Bone marrow smear: 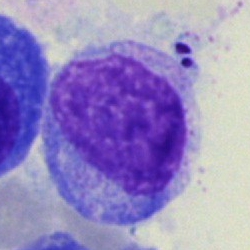
Impression — progranulocyte.